May-Grünwald-Giemsa stain. Bone marrow aspirate smear — 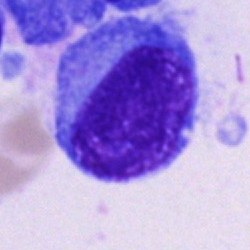 Classification: plasma cell.